MGG-stained. Bone marrow aspirate smear. 250 by 250 pixels
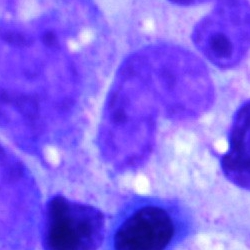

Specimen: bone marrow aspirate smear.
Morphological class: band neutrophil.
Lineage: myeloid.